Bone marrow smear · MGG-stained.
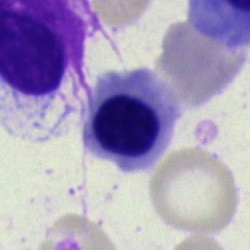Cell type — normoblast.